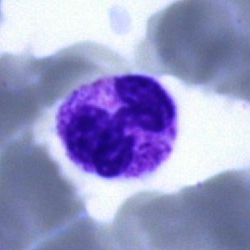Morphological class = polymorphonuclear neutrophil.